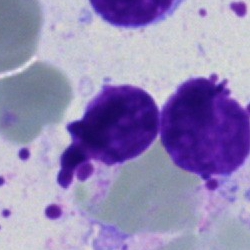Specimen: bone marrow aspirate smear.
Morphological class: artefact.